250 by 250 pixels. Bone marrow aspirate smear — 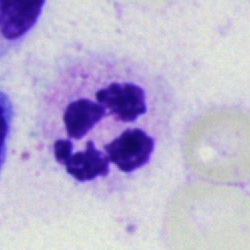
This is a polymorphonuclear neutrophil.